Bone marrow aspirate smear: 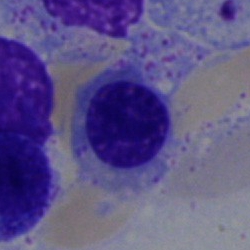This is a nucleated red cell.